Bone marrow aspirate smear. Single-cell crop. 250×250 — 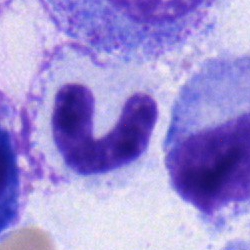 Morphological class: band-form neutrophil.